Bone marrow aspirate smear
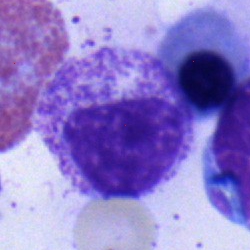 Morphology consistent with a myelocyte.